Bone marrow aspirate smear:
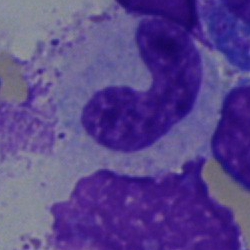Classification: stab cell.